Bone marrow aspirate smear. Cropped around one cell.
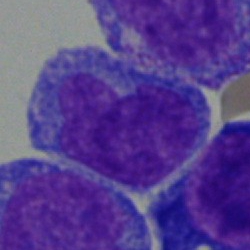Q: Which cell type is shown here?
A: A blast.